Bone marrow aspirate smear: 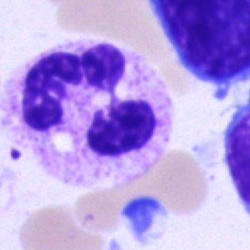This is a neutrophil (segmented).